Bone marrow aspirate smear; image size 250×250
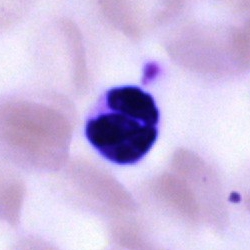
Morphology consistent with a polymorphonuclear neutrophil.